Bone marrow smear. Brightfield microscopy, 40× oil immersion — 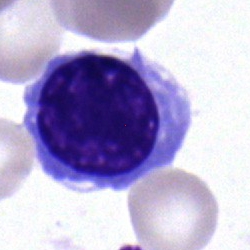

Cell at the center identified as a normoblast.